Bone marrow aspirate smear; May-Grünwald-Giemsa stain — 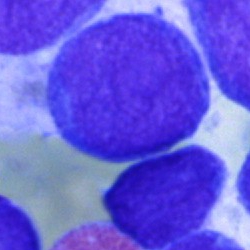 This is a blast cell.